Bone marrow smear.
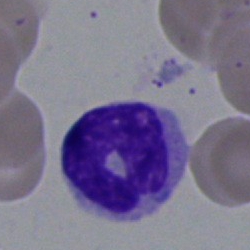

The cell shown is a neutrophil (band).